Bone marrow aspirate smear · cropped around one cell — 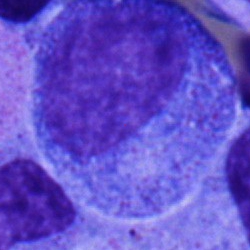
Cell — promyelocyte.